Bone marrow smear
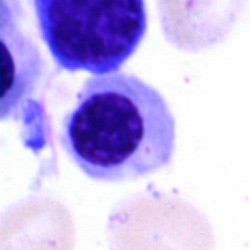
{"cell_type": "normoblast", "lineage": "erythroid"}